Bone marrow aspirate smear
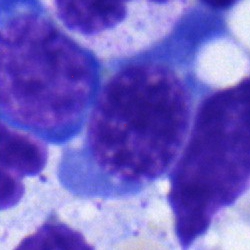Showing a nucleated red cell.